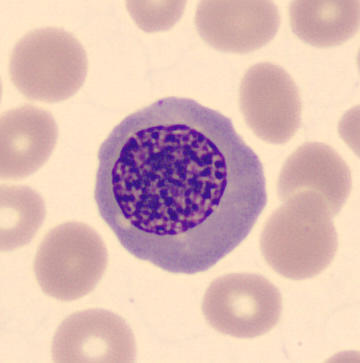
Morphology — nucleated red blood cell.
Peripheral blood film.